Bone marrow smear.
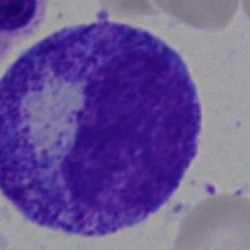

Cell = metamyelocyte.